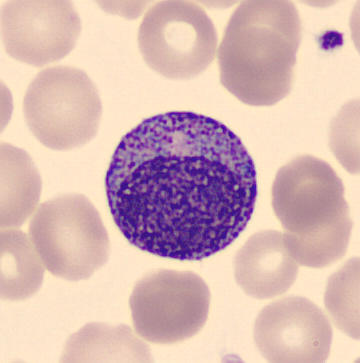
Specimen: peripheral blood film.
Cell type: promyelocyte.
Lineage: myeloid. Automated cell imaging (CellaVision DM96).